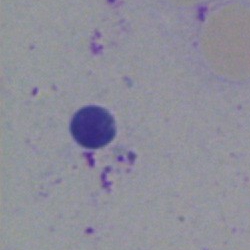

The cell is artefact.